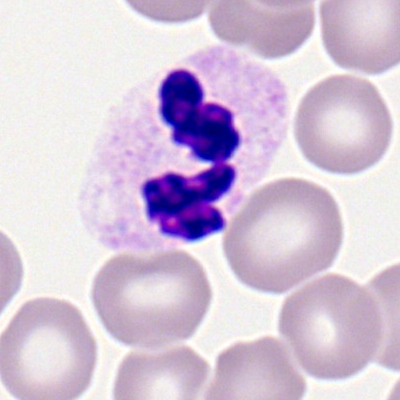
Morphology → segmented neutrophil.